Bone marrow smear. Field centered on one cell:
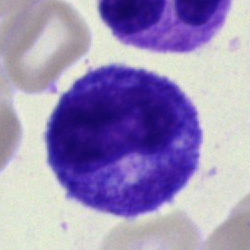 Q: What cell is this?
A: Metamyelocyte.